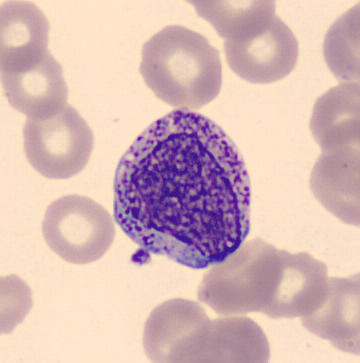

Image: Peripheral blood smear. May Grünwald-Giemsa stain. A myelocyte.